May-Grünwald-Giemsa stain. Bone marrow aspirate smear. 250 by 250 pixels:
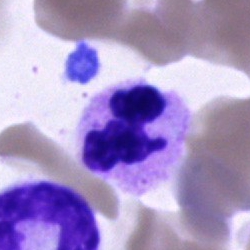
The cell shown is a segmented neutrophil.